Bone marrow smear; image size 250×250
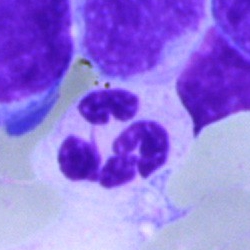

Cell type = polymorphonuclear neutrophil.